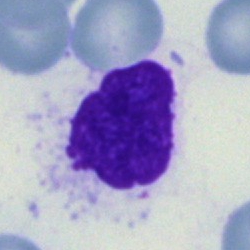The morphological class is artifact.